Bone marrow aspirate smear. Brightfield, 40× oil-immersion objective
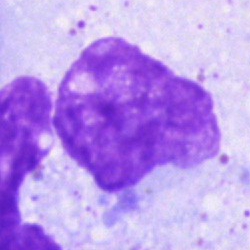

{"cell_type": "artifact"}